40× objective, oil immersion. Bone marrow smear: 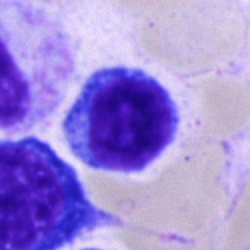 Q: What is the morphological classification of this cell?
A: It is a lymphocyte.